Bone marrow smear: 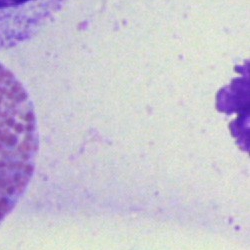 Q: What is shown here?
A: It is an artifact.